May-Grünwald-Giemsa/Pappenheim stain · bone marrow aspirate smear — 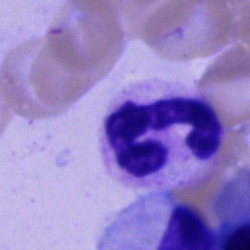

Q: What is shown here?
A: A segmented neutrophil.